Peripheral blood film: 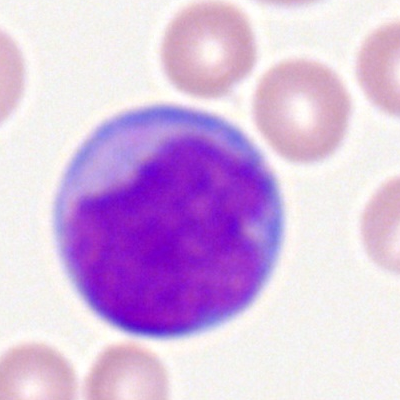
A myeloblast.